Field centered on one cell; bone marrow aspirate smear:
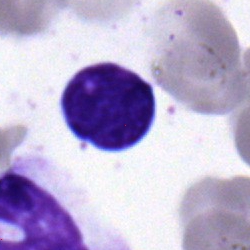

Cell type — lymphocyte.